Bone marrow smear · field centered on one cell · Pappenheim-stained: 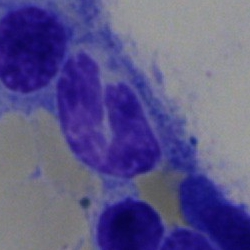

Q: What is shown here?
A: An artefact.